MGG-stained · bone marrow smear — 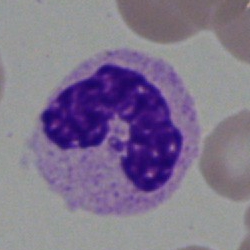

Cell type = polymorphonuclear neutrophil.